Bone marrow aspirate smear:
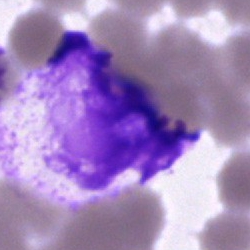Morphology consistent with an artefact.